Bone marrow smear
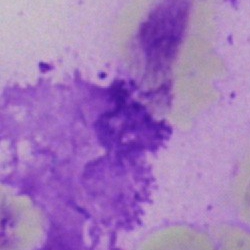Showing an artifact.